Bone marrow smear. MGG-stained. Cropped around one cell: 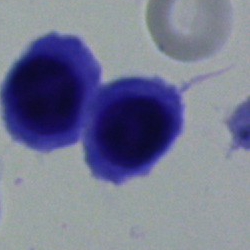This is a normoblast.